Field centered on one cell. Bone marrow smear.
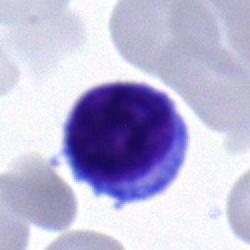Q: What is shown here?
A: It is a lymphocyte.